M8 digital microscope (Precipoint), 100× oil immersion · peripheral blood smear:
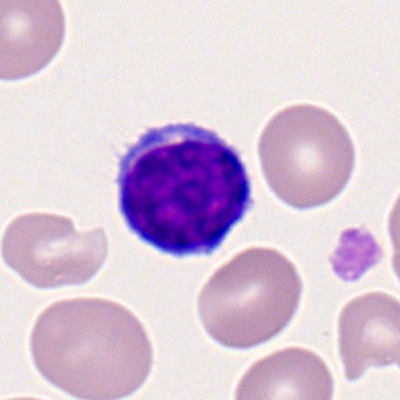 Q: Identify the cell.
A: This is a lymphocyte.